Bone marrow smear · single-cell crop · brightfield microscopy, 40× oil immersion — 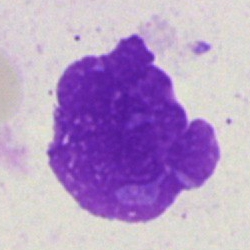 Cell at the center identified as an artefact.